Bone marrow smear.
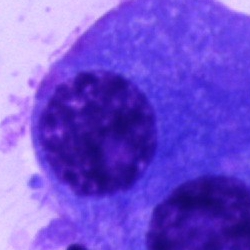

Cell: plasmacyte.